Bone marrow smear:
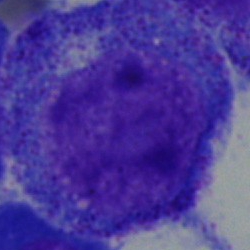

Showing a progranulocyte.